Bone marrow smear
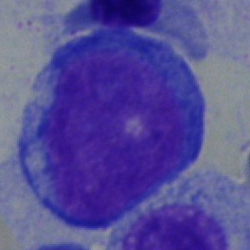

Specimen: bone marrow aspirate smear.
Cell: pronormoblast.
Lineage: erythroid.